Bone marrow smear
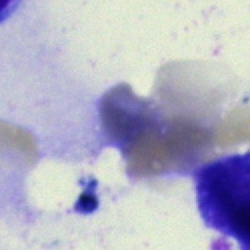Q: What is shown here?
A: This is an artefact.